Bone marrow smear — 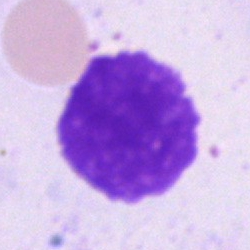
Cell at the center identified as an artifact.